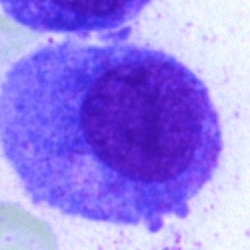

Cell type — promyelocyte.